Bone marrow smear: 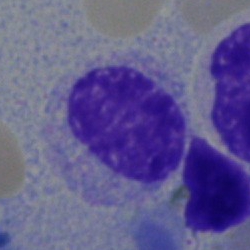
Classification — myelocyte.